Bone marrow aspirate smear
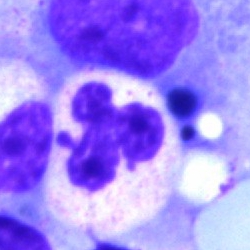 Showing a neutrophil (segmented).